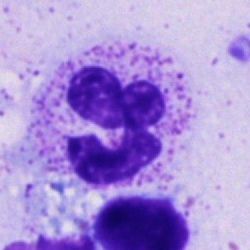Q: What cell is this?
A: This is a polymorphonuclear neutrophil.